Field centered on one cell · peripheral blood smear:
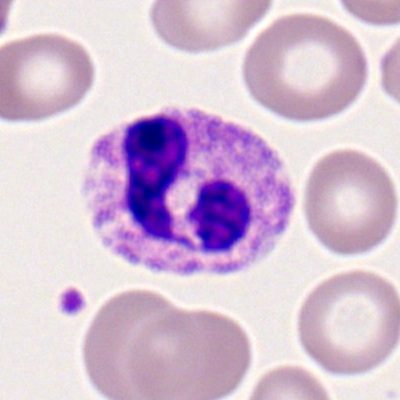The cell type is polymorphonuclear neutrophil.